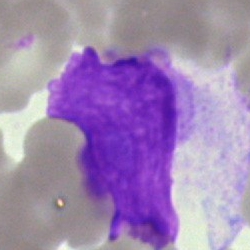

Morphological class: blast.